Cell of interest centered in the field; peripheral blood film; 400×400.
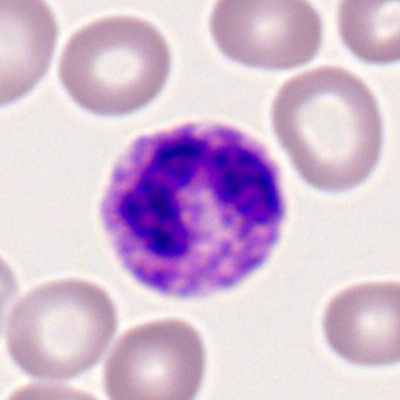

Morphology consistent with an eosinophilic granulocyte.